Bone marrow smear
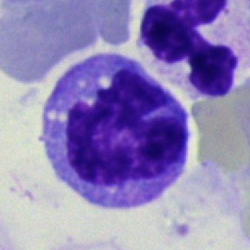The classification is monocyte.